250×250 px · cropped around one cell · bone marrow smear — 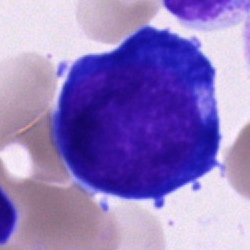

A proerythroblast.